Pappenheim-stained; brightfield, 40× oil-immersion objective; bone marrow smear — 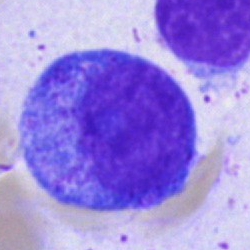Cell at the center identified as a promyelocyte.